250 by 250 pixels · bone marrow smear — 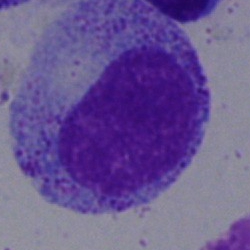

Morphological class: progranulocyte.